Bone marrow smear; 250×250:
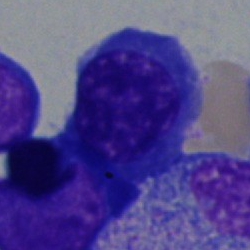

Showing an erythroblast.